Single-cell crop. May-Grünwald-Giemsa stain. Bone marrow smear.
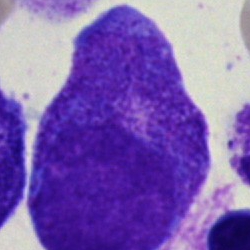Cell type — progranulocyte.